Bone marrow smear.
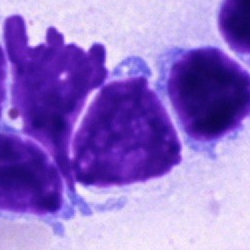 Morphology consistent with a lymphocyte.